Bone marrow smear. 40× oil immersion. Pappenheim-stained:
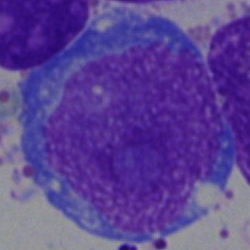 Morphology consistent with a blast.